Bone marrow smear; brightfield, 40× oil-immersion objective: 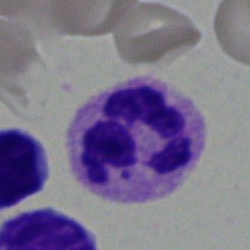

Showing a segmented neutrophil.